Bone marrow smear; brightfield microscopy, 40× oil immersion:
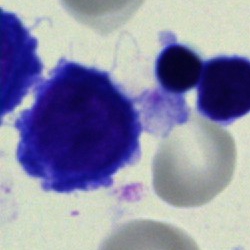 {"cell_type": "unidentifiable cell"}